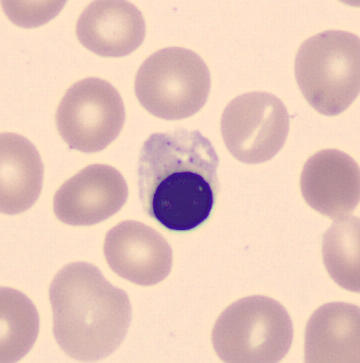Q: What is shown here?
A: It is a nucleated red cell.